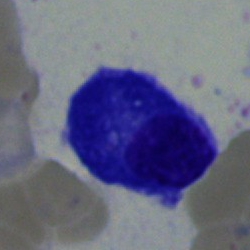
Cell type = plasmacyte.